Bone marrow smear:
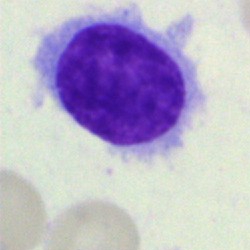

Impression — hairy cell.